Bone marrow aspirate smear:
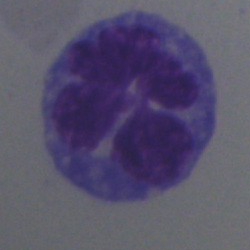
Impression — monocyte.